Bone marrow aspirate smear — 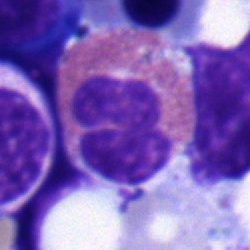Specimen: bone marrow smear.
Classification: eosinophil.
Lineage: myeloid.